Bone marrow smear:
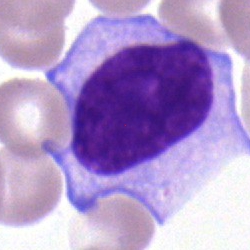

Cell at the center identified as a lymphocyte.